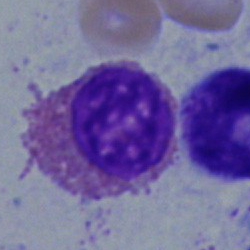 The cell is eosinophilic granulocyte.